Bone marrow smear — 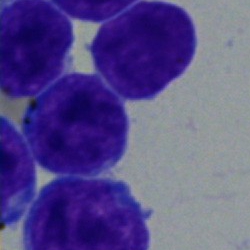
Morphology consistent with a blast.